Cell of interest centered in the field · Romanowsky-type stain · peripheral blood smear: 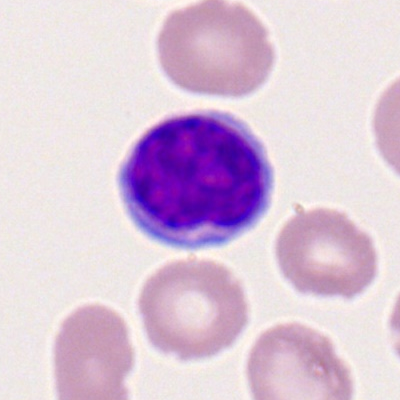 {"cell_type": "typical lymphocyte", "lineage": "lymphoid"}